Peripheral blood smear:
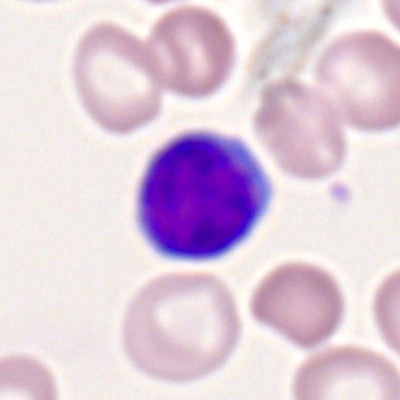 Showing a lymphocyte.